Bone marrow smear · May-Grünwald-Giemsa/Pappenheim stain:
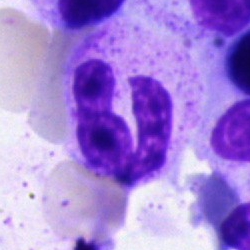 Classification: polymorphonuclear neutrophil.